250×250 px; May-Grünwald-Giemsa/Pappenheim stain; bone marrow smear: 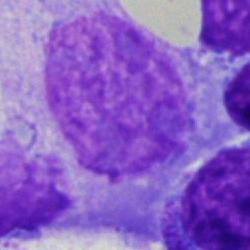 The morphological class is artifact.